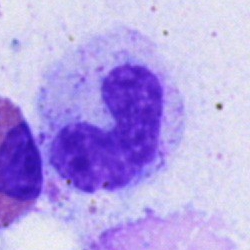 Classification = band neutrophil.